Bone marrow aspirate smear; MGG-stained:
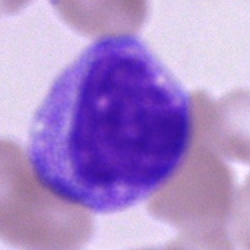

Specimen: bone marrow smear.
Morphological class: myelocyte.
Lineage: myeloid.